Peripheral blood film; 400×400.
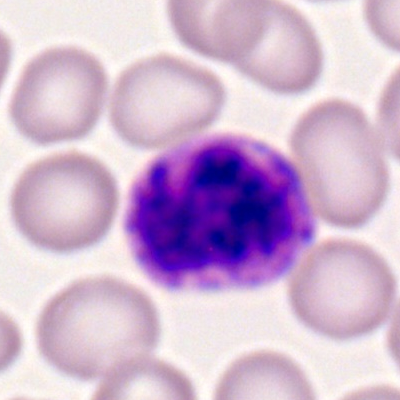Showing a basophilic granulocyte.